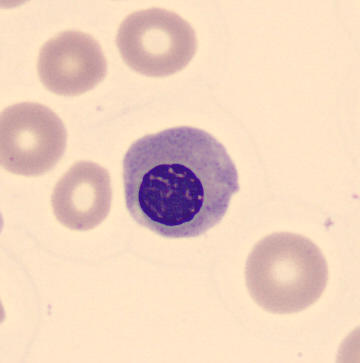
Morphology — nucleated red cell.

Cropped around one cell; CellaVision DM96; peripheral blood smear.